Bone marrow smear — 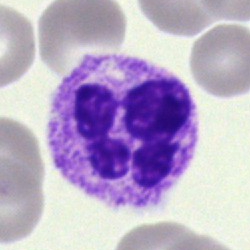

Polymorphonuclear neutrophil.